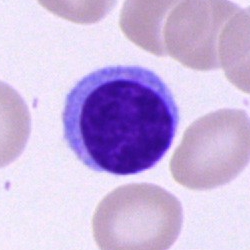
Specimen: bone marrow aspirate smear.
Cell type: lymphocyte.